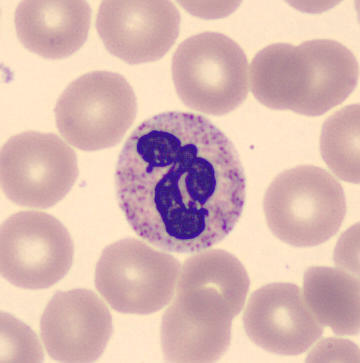
Classification — neutrophil (segmented).
Cropped around one cell; peripheral blood smear.